Pappenheim-stained. Bone marrow aspirate smear:
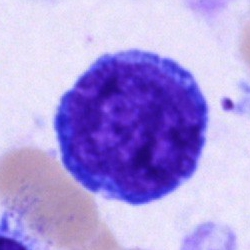
Specimen: bone marrow aspirate smear.
Classification: blast cell.